Bone marrow aspirate smear · 250×250 px.
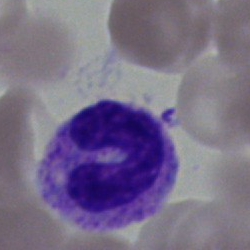
Classification = stab cell.